Bone marrow aspirate smear: 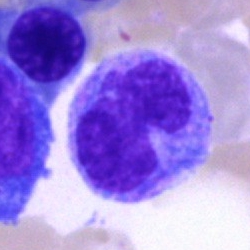

Q: What cell is this?
A: It is a monocyte.